Bone marrow smear:
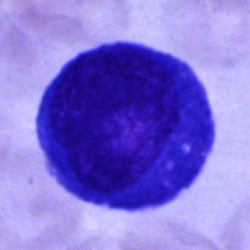

Morphology — blast.